Bone marrow smear
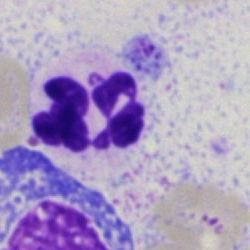Specimen: bone marrow aspirate smear.
Cell type: neutrophil (segmented).